Bone marrow smear — 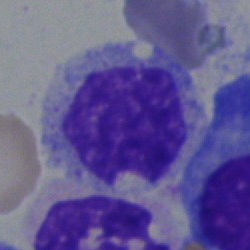 Morphological class: myelocyte.